Bone marrow aspirate smear; brightfield, 40× oil-immersion objective:
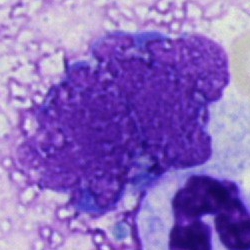

Artefact.